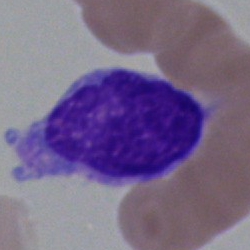The classification is blast.